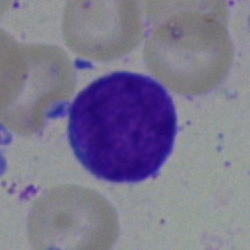
Cell — lymphocyte.